40× objective, oil immersion · bone marrow smear: 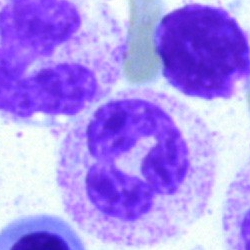

Cell type: segmented neutrophil.